Single-cell crop. Bone marrow smear: 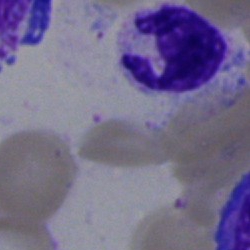

The morphological class is neutrophil (segmented).